Bone marrow smear.
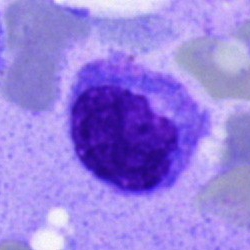
Q: What type of cell is this?
A: A monocyte.